Bone marrow aspirate smear: 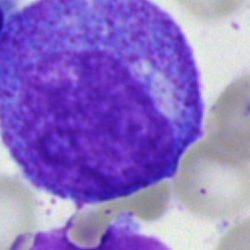

Morphology → promyelocyte.